Bone marrow aspirate smear: 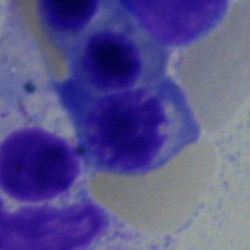

Specimen: bone marrow smear.
Cell type: nucleated red cell.
Lineage: erythroid.